Bone marrow aspirate smear · 250×250: 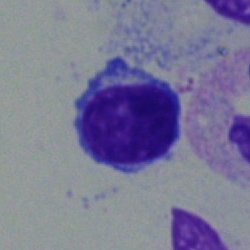 Impression — lymphocyte.